Bone marrow smear
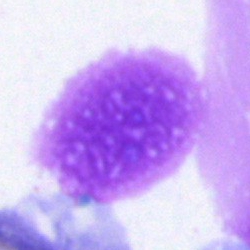 This is an artifact.